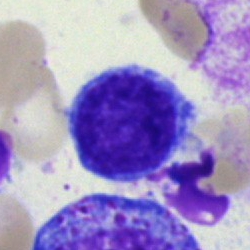 Impression — lymphocyte.